40× objective, oil immersion · bone marrow smear · MGG-stained
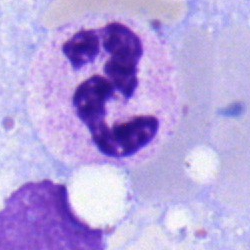This is a neutrophil (segmented).